Peripheral blood smear · 400×400 px: 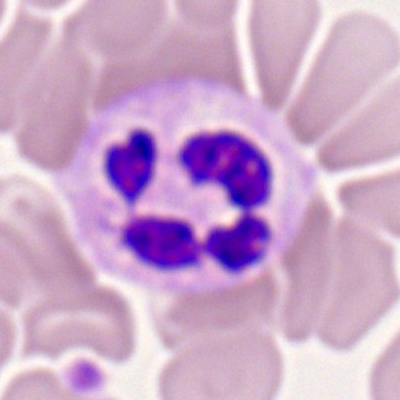

Q: Which cell type is shown here?
A: Neutrophil (segmented).